Bone marrow aspirate smear; MGG-stained:
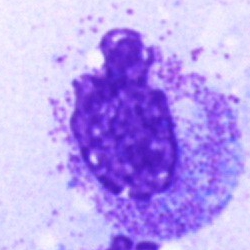

Morphology → promyelocyte.